Peripheral blood smear: 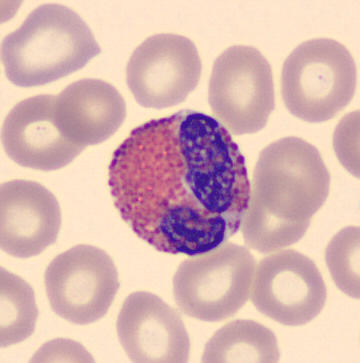Specimen: peripheral blood smear.
Classification: eosinophilic granulocyte.
Lineage: myeloid.